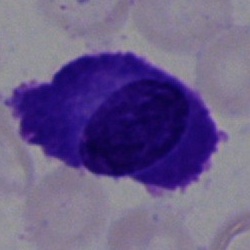
Impression — plasma cell.